Peripheral blood smear; cropped around one cell — 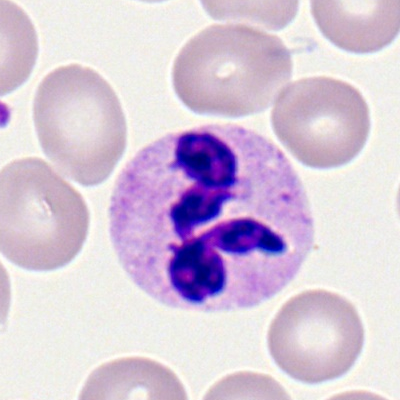Impression — segmented neutrophil.